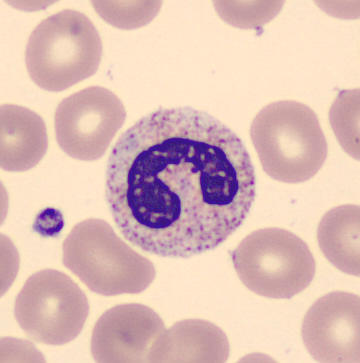The cell is polymorphonuclear neutrophil.